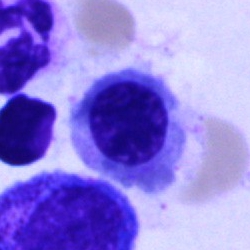 {"cell_type": "erythroblast"}